400×400 · M8 digital microscope (Precipoint), 100× oil immersion · peripheral blood smear: 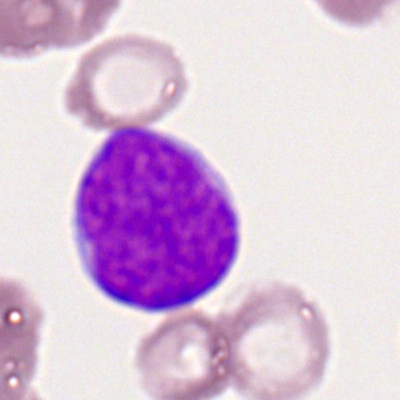
Morphology → myeloblast.